Bone marrow smear: 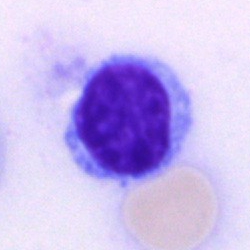

Classification = lymphocyte.